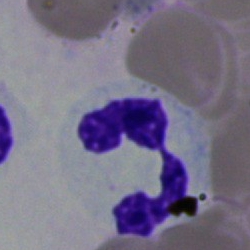 Segmented neutrophil.